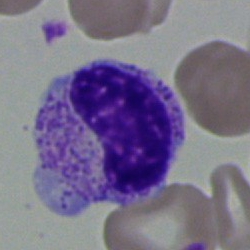A metamyelocyte on a bone marrow smear.